Image size 250×250 · bone marrow smear: 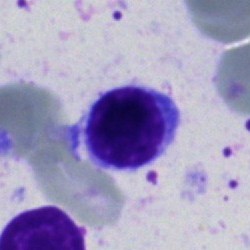

Morphological class: lymphocyte.